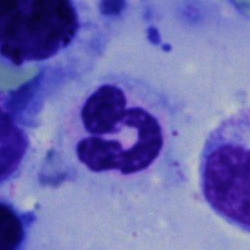
Bone marrow aspirate smear, cell at the center — polymorphonuclear neutrophil.